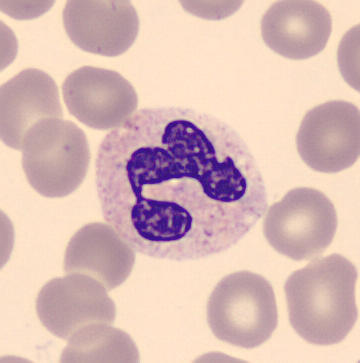Q: What is shown here?
A: Neutrophil (segmented).
Peripheral blood smear.